Cropped around one cell; bone marrow smear
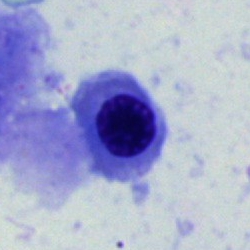 Cell type — erythroblast.